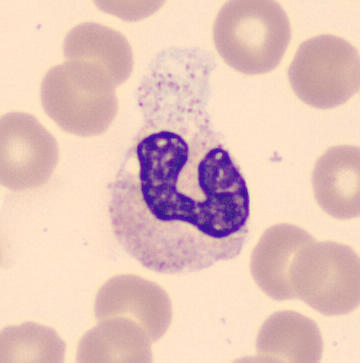
Cell at the center identified as a band neutrophil.